Field centered on one cell. Bone marrow smear. 40× oil immersion: 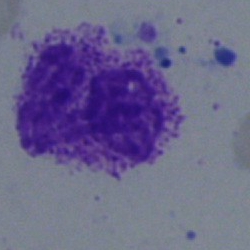
Morphology consistent with a band neutrophil.